Image size 250×250. Bone marrow smear. MGG-stained
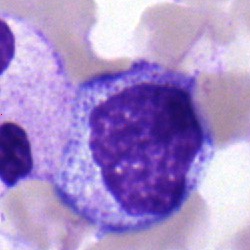 Q: What cell is this?
A: This is a metamyelocyte.